May-Grünwald-Giemsa/Pappenheim stain · bone marrow smear — 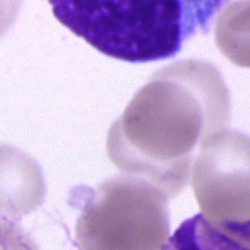 This is an unidentifiable cell.